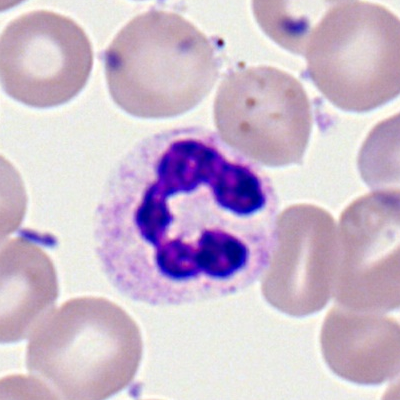The classification is neutrophil (segmented).